Bone marrow smear; single-cell crop:
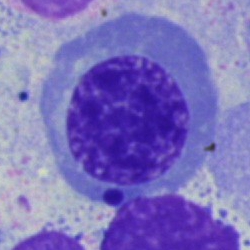

The cell shown is a normoblast.